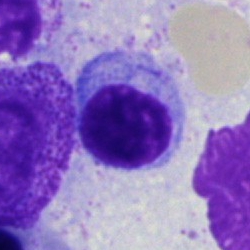

Specimen: bone marrow aspirate smear.
Morphological class: lymphocyte.
Lineage: lymphoid.